Cell of interest centered in the field; bone marrow aspirate smear; Pappenheim-stained.
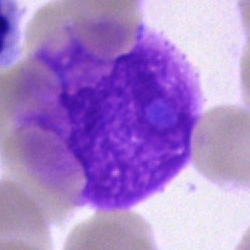Showing an artefact.